40× oil immersion. Bone marrow smear.
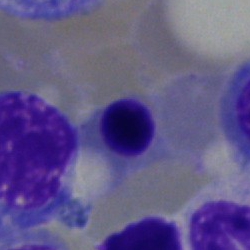
Q: What is the morphological classification of this cell?
A: Nucleated red cell.